Bone marrow aspirate smear: 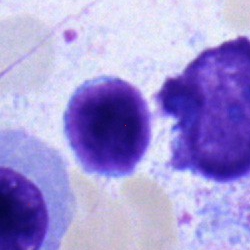

Cell at the center identified as a lymphocyte.